250×250 px. Bone marrow aspirate smear
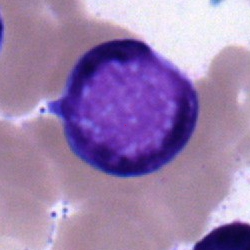

Classification = blast cell.